Bone marrow smear: 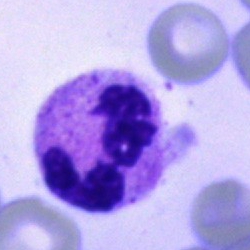

This is a segmented neutrophil.